Bone marrow aspirate smear · 250×250
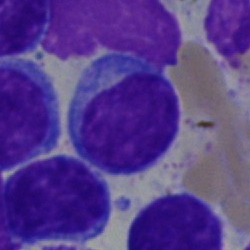

Morphology — lymphocyte.